Peripheral blood smear · 100× oil immersion: 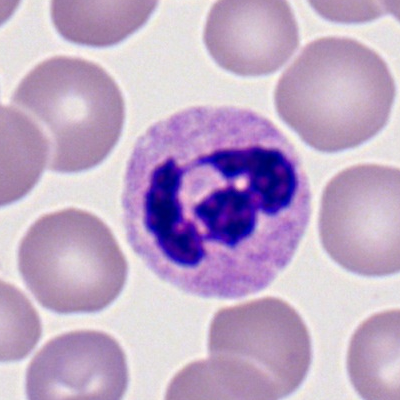 This is a segmented neutrophil.